Single-cell crop · bone marrow smear:
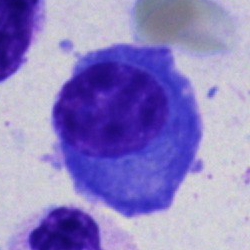

Showing a plasma cell.